May-Grünwald-Giemsa/Pappenheim stain; bone marrow aspirate smear — 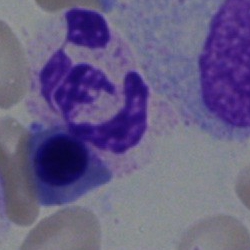 Cell at the center identified as a neutrophil (segmented).